Bone marrow aspirate smear. May-Grünwald-Giemsa stain. Brightfield, 40× oil-immersion objective
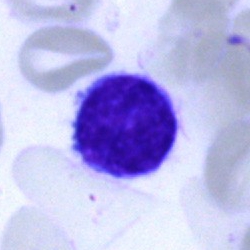Cell type: lymphocyte.